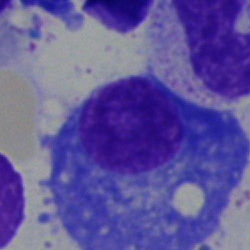 Morphological class = plasmacyte.